Bone marrow smear; cropped around one cell:
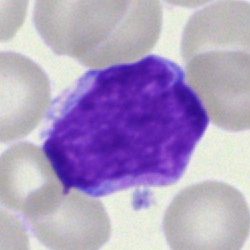
Q: What cell is this?
A: This is a blast.